Bone marrow aspirate smear
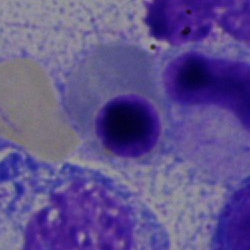
Nucleated red blood cell.